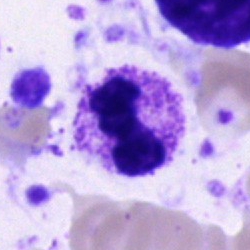 Q: Which cell type is shown here?
A: A neutrophil (segmented).